400×400 · single-cell crop · peripheral blood smear:
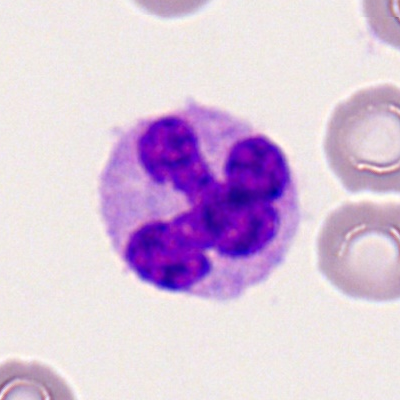Monocyte.